Bone marrow smear · brightfield, 40× oil-immersion objective · cropped around one cell:
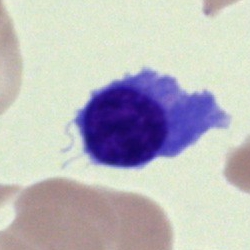The morphological class is blast.